Bone marrow smear: 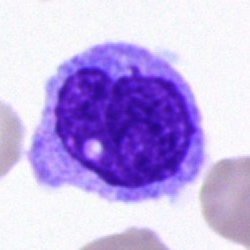
The cell is monocyte.